Bone marrow smear:
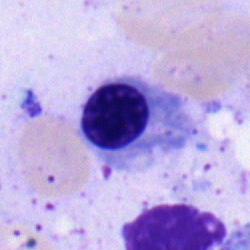 Classification = nucleated red cell.